Bone marrow smear: 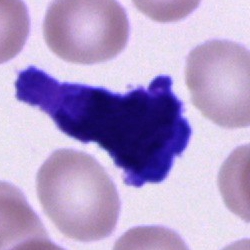Q: What type of cell is this?
A: This is an unidentifiable cell.